Bone marrow aspirate smear · brightfield, 40× oil-immersion objective
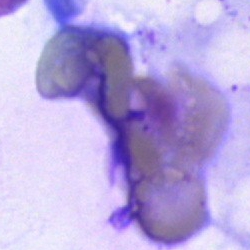Specimen: bone marrow aspirate smear.
Classification: artifact.